Bone marrow aspirate smear; May-Grünwald-Giemsa/Pappenheim stain:
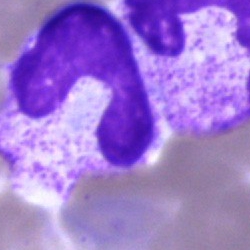 The cell shown is a neutrophil (band).